Bone marrow smear.
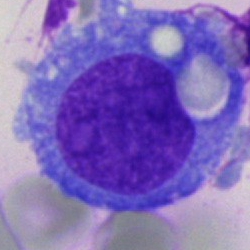{"cell_type": "blast"}